Bone marrow aspirate smear · 40× objective, oil immersion
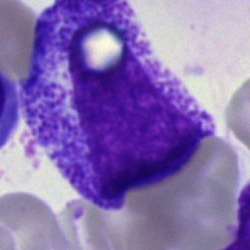Specimen: bone marrow smear.
Classification: promyelocyte.